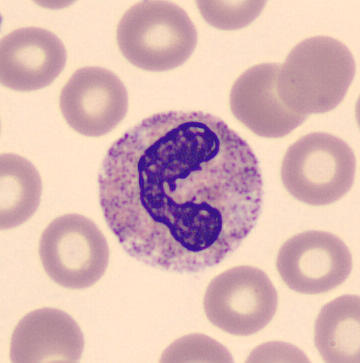 This is a neutrophil (band).

Preparation: Peripheral blood smear.